Bone marrow smear · May-Grünwald-Giemsa stain: 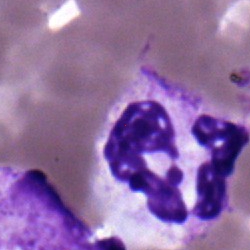Specimen: bone marrow smear.
Classification: segmented neutrophil.
Lineage: myeloid.